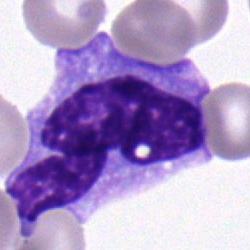The cell shown is a monocyte.